Bone marrow aspirate smear.
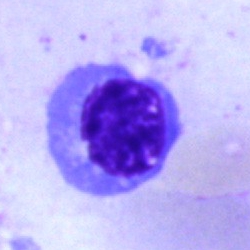

The cell type is nucleated red cell.